Pappenheim-stained; bone marrow smear.
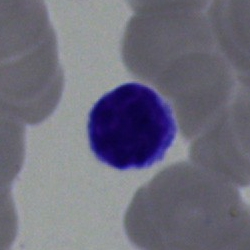
{"cell_type": "lymphocyte"}